Bone marrow smear — 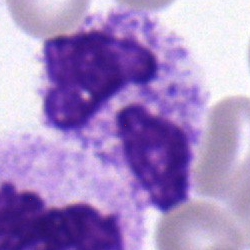
Cell = segmented neutrophil.